Peripheral blood smear. 100× oil immersion, 14.14 px/µm — 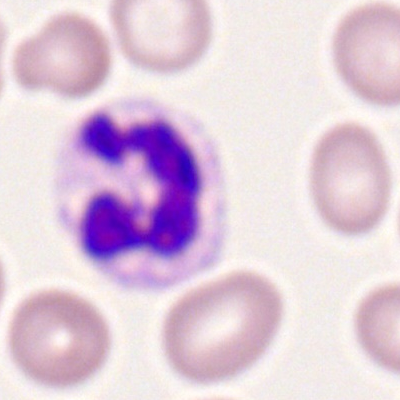 Showing a neutrophil (segmented).